Bone marrow smear
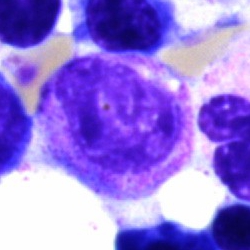Morphology → myelocyte.